Bone marrow smear: 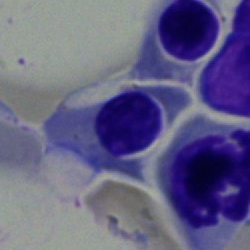 Specimen: bone marrow smear.
Classification: erythroblast.